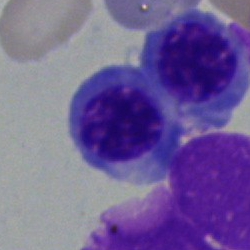 Specimen: bone marrow aspirate smear.
Classification: nucleated red blood cell.
Lineage: erythroid.